Single-cell crop. Bone marrow smear: 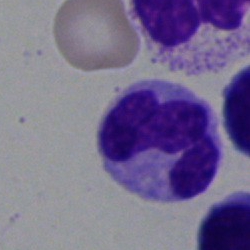 Morphology consistent with a monocyte.